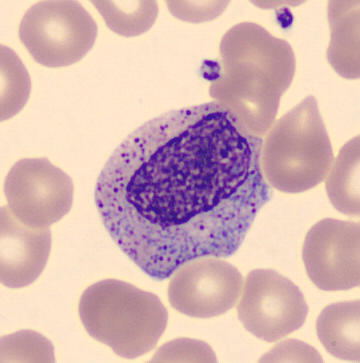
Identified as a myelocyte.
CellaVision DM96 digital cell image; peripheral blood film; single-cell crop.